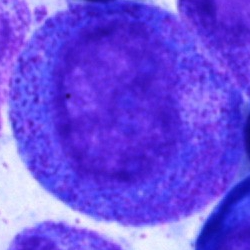
The cell type is promyelocyte.